Bone marrow smear. 250 by 250 pixels: 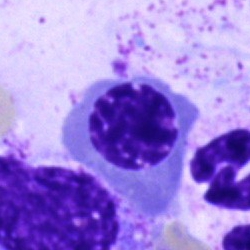Nucleated red blood cell.